Bone marrow aspirate smear — 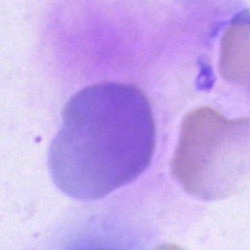

Artifact.